Bone marrow smear. Brightfield microscopy, 40× oil immersion
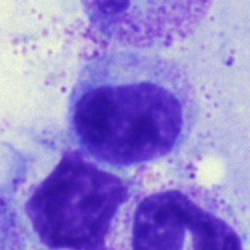 Q: What is the morphological classification of this cell?
A: It is a lymphocyte.